Bone marrow smear.
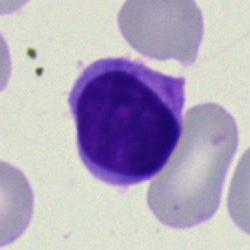
Morphology consistent with a lymphocyte.